Bone marrow aspirate smear
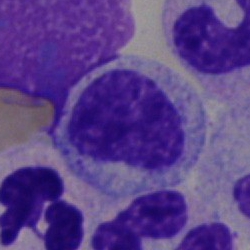
Q: Which cell type is shown here?
A: A myelocyte.